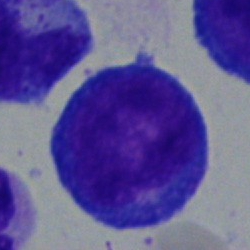

Bone marrow smear showing a promyelocyte.